Bone marrow smear · May-Grünwald-Giemsa stain
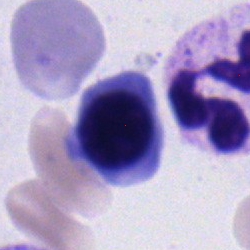{"cell_type": "erythroblast"}